Bone marrow smear:
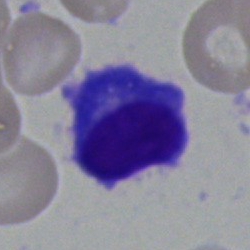
Morphology consistent with a plasmacyte.